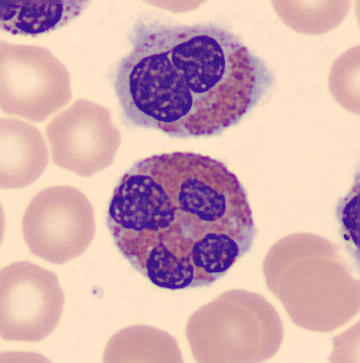 Q: What is this?
A: An eosinophilic granulocyte.

Peripheral blood smear · automated cell imaging (CellaVision DM96).